Bone marrow aspirate smear; May-Grünwald-Giemsa stain — 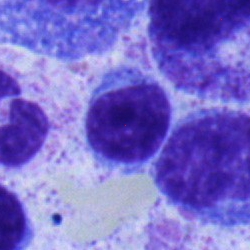
Impression — lymphocyte.